Bone marrow aspirate smear: 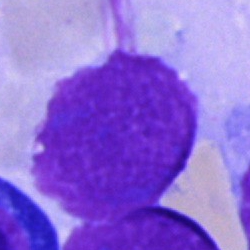Q: What is shown here?
A: Artifact.